Brightfield microscopy, 40× oil immersion; bone marrow smear: 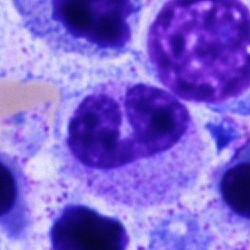
This is a lymphocyte.